Bone marrow smear.
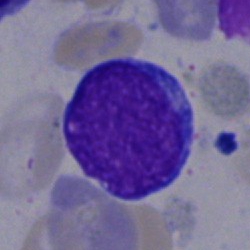
Q: What cell is this?
A: A blast.